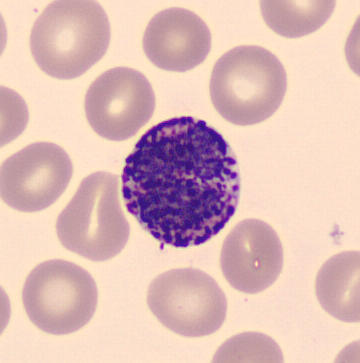{"cell_type": "basophilic granulocyte"}